Bone marrow smear: 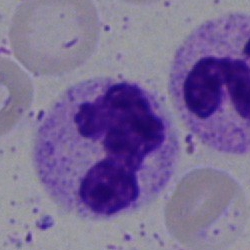

{"cell_type": "segmented neutrophil"}